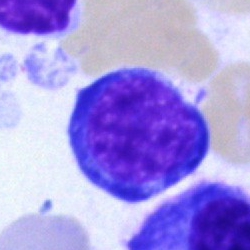

This is an erythroblast.